May-Grünwald-Giemsa/Pappenheim stain · bone marrow aspirate smear · image size 250×250 — 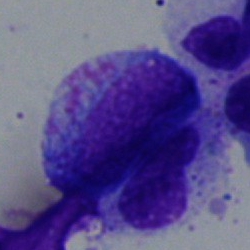This is a myelocyte.